Bone marrow aspirate smear. Pappenheim-stained.
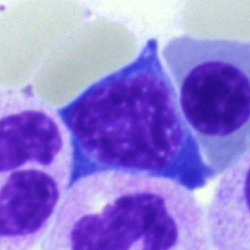

Cell at the center identified as an erythroblast.